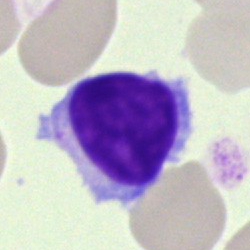
Q: What cell is this?
A: This is a lymphocyte.